Bone marrow aspirate smear
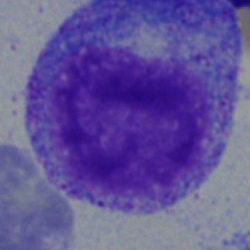Promyelocyte.